Cropped around one cell. Bone marrow smear — 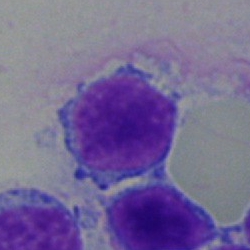Morphology → lymphocyte.